Bone marrow smear; Pappenheim-stained: 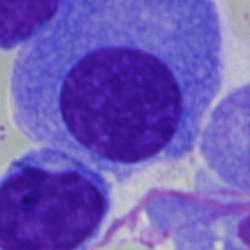Classification — plasma cell.